Brightfield, 40× oil-immersion objective · bone marrow aspirate smear · 250×250:
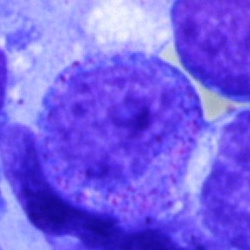 {"cell_type": "promyelocyte"}